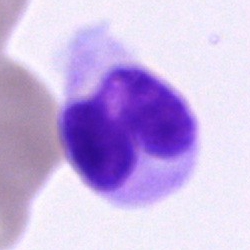An unidentifiable cell.